Bone marrow aspirate smear · field centered on one cell: 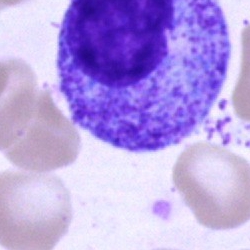Showing a promyelocyte.